Cell of interest centered in the field; bone marrow smear — 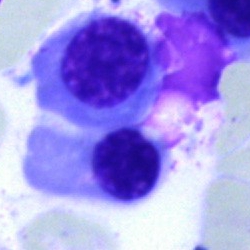 Morphological class — nucleated red cell.